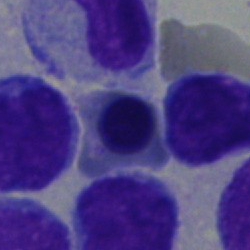Morphology → nucleated red blood cell.